CellaVision DM96 · peripheral blood film · 360×363: 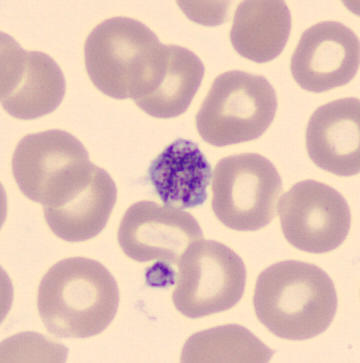
Morphology consistent with a platelet (thrombocyte).